Bone marrow smear — 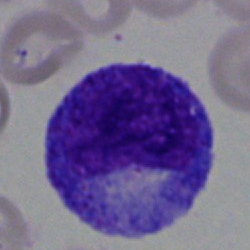

Impression — progranulocyte.